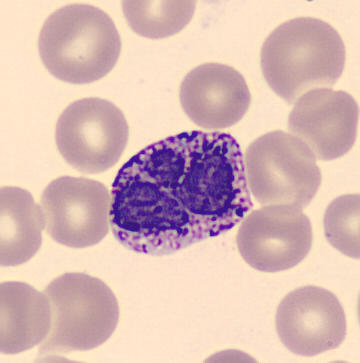

A basophilic granulocyte.
Preparation: Peripheral blood smear · automated cell imaging (CellaVision DM96).